Bone marrow smear
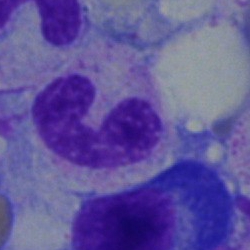
Specimen: bone marrow aspirate smear.
Cell type: stab cell.